MGG-stained · bone marrow aspirate smear.
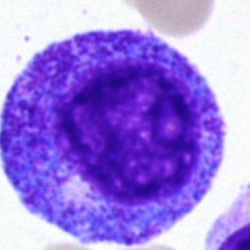

Cell = promyelocyte.